May-Grünwald-Giemsa/Pappenheim stain. Bone marrow aspirate smear.
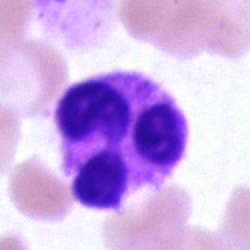

Q: What cell is this?
A: It is a polymorphonuclear neutrophil.